250 by 250 pixels. Bone marrow aspirate smear
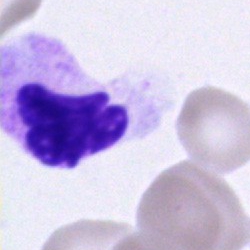

Neutrophil (segmented).